May-Grünwald-Giemsa/Pappenheim stain; field centered on one cell; bone marrow smear:
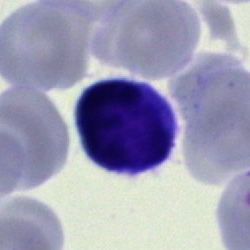Morphology consistent with a lymphocyte.